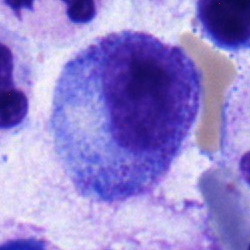 {"cell_type": "progranulocyte", "lineage": "myeloid"}